Bone marrow aspirate smear: 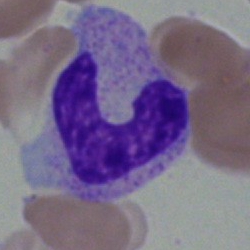 Showing a band-form neutrophil.